Bone marrow aspirate smear — 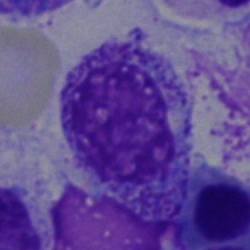Specimen: bone marrow aspirate smear.
Cell: myelocyte.
Lineage: myeloid.